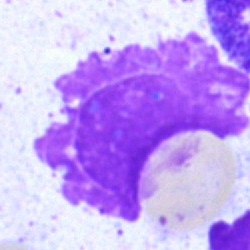 Cell type — artefact.